Bone marrow aspirate smear: 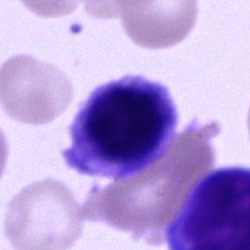

Q: What type of cell is this?
A: This is an unidentifiable cell.